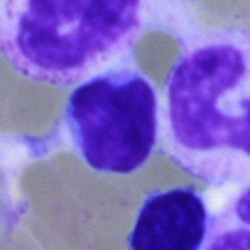
A lymphocyte on a bone marrow smear.